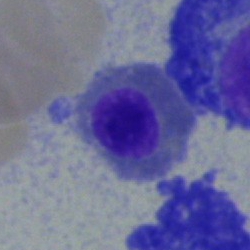
Specimen: bone marrow smear.
Classification: erythroblast.
Lineage: erythroid.